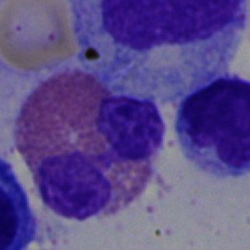
Specimen: bone marrow smear.
Morphological class: eosinophil.
Lineage: myeloid.